Bone marrow smear. 250×250 px:
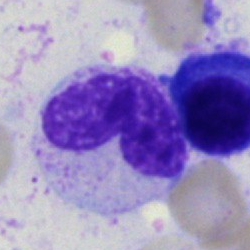
The morphological class is neutrophil (band).